Bone marrow smear:
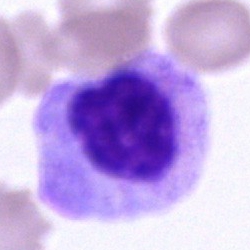Unidentifiable cell.